250 by 250 pixels · bone marrow smear: 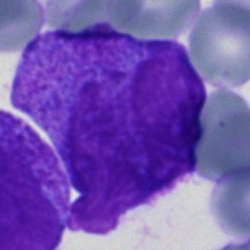

Cell at the center identified as a blast.